250×250 px; bone marrow aspirate smear; MGG-stained — 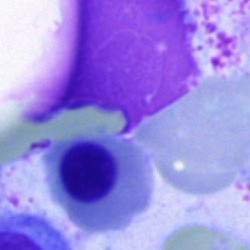Q: What is shown here?
A: It is a nucleated red blood cell.